MGG-stained · bone marrow smear.
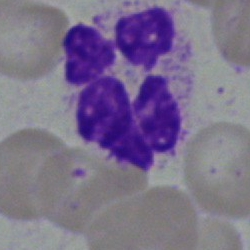

A polymorphonuclear neutrophil.